Cell of interest centered in the field. Bone marrow aspirate smear:
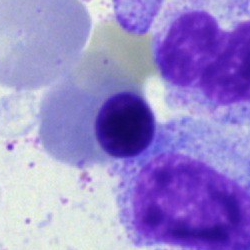 Impression → nucleated red blood cell.